Bone marrow smear.
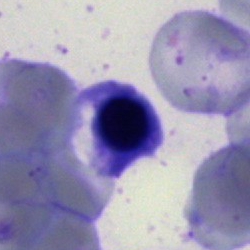 Cell = normoblast.